Bone marrow smear: 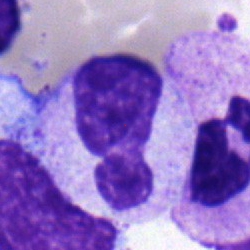A stab cell.